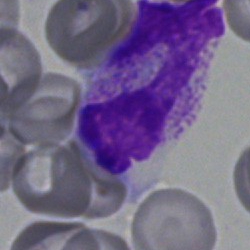 Specimen: bone marrow smear.
Cell: stab cell.
Lineage: myeloid.